Bone marrow smear — 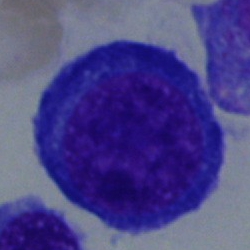
The cell shown is a pronormoblast.